Pappenheim-stained · bone marrow aspirate smear · field centered on one cell: 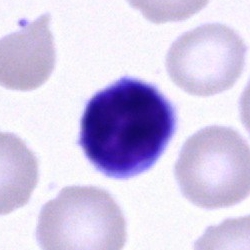

Q: Identify the cell.
A: It is a lymphocyte.